40× oil immersion; bone marrow smear
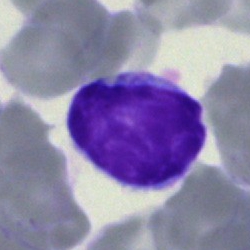Lymphocyte.